Bone marrow aspirate smear — 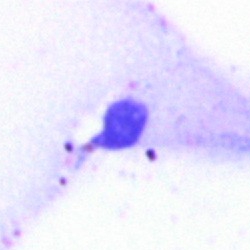Q: What is shown here?
A: Artefact.